Bone marrow smear · May-Grünwald-Giemsa/Pappenheim stain: 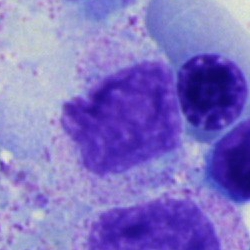

The cell shown is a myelocyte.